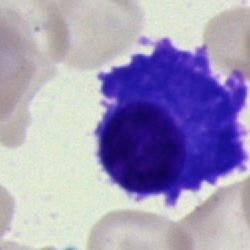
Cell type — plasma cell.